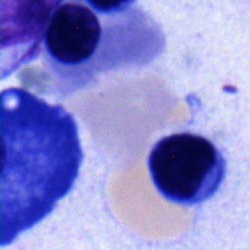
Plasmacyte.